Bone marrow aspirate smear.
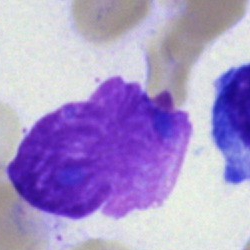Morphology → artefact.